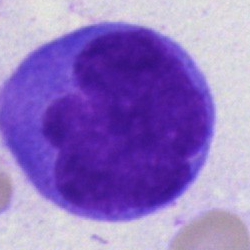
Cell = monocyte.